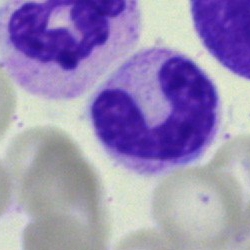
Showing a band-form neutrophil.